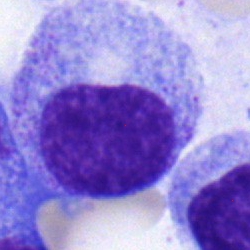

Cell type = metamyelocyte.